Bone marrow smear · 250×250 px
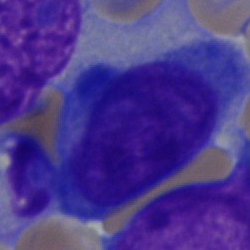

Q: What is the morphological classification of this cell?
A: It is a blast.